40× oil immersion. Bone marrow smear
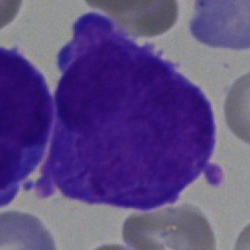 Q: What is the morphological classification of this cell?
A: Blast.